Peripheral blood film · 400×400 · single-cell crop:
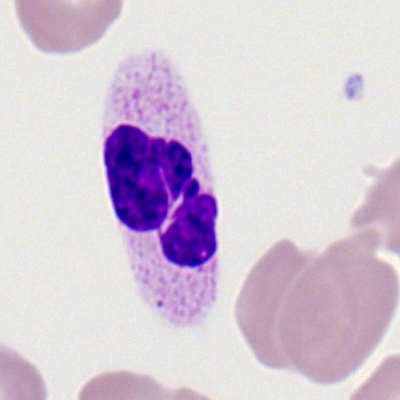Cell at the center identified as a polymorphonuclear neutrophil.